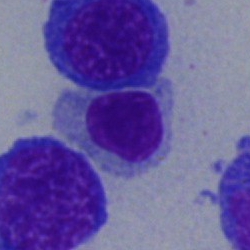 Q: What type of cell is this?
A: A nucleated red blood cell.